Bone marrow smear:
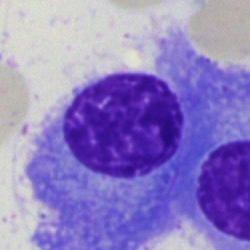Cell type = plasma cell.